Bone marrow aspirate smear:
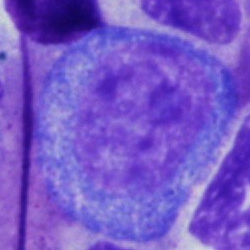Promyelocyte.